Bone marrow smear.
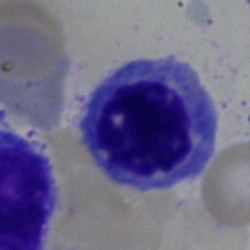
Impression — erythroblast.